Peripheral blood film
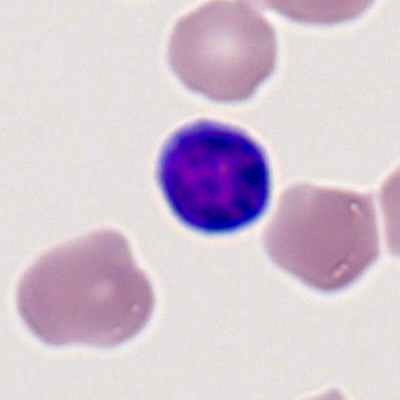 Classification = typical lymphocyte.